250×250; bone marrow smear; May-Grünwald-Giemsa stain: 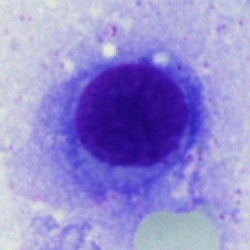The morphological class is nucleated red cell.